Bone marrow smear; 250×250; 40× objective, oil immersion — 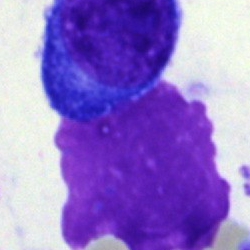 Cell type: pronormoblast.